Bone marrow aspirate smear; May-Grünwald-Giemsa/Pappenheim stain.
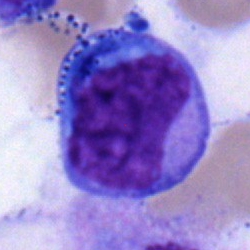

Morphological class — blast.